Bone marrow aspirate smear:
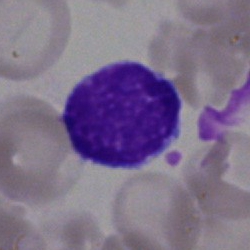 Q: What cell is this?
A: This is a lymphocyte.